Peripheral blood film. Brightfield, 100× oil-immersion objective. Cell of interest centered in the field.
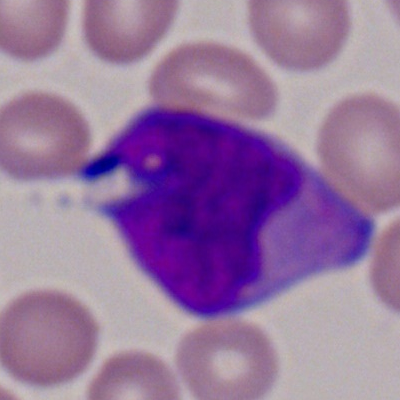 The cell type is myeloid blast.